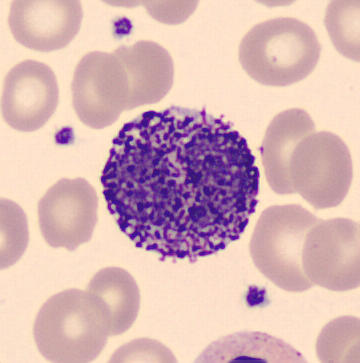
Acquisition: Peripheral blood smear; field centered on one cell. Morphology consistent with a basophilic granulocyte.